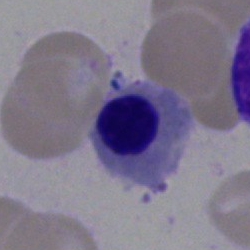
Morphological class — nucleated red cell.